May-Grünwald-Giemsa stain · bone marrow smear.
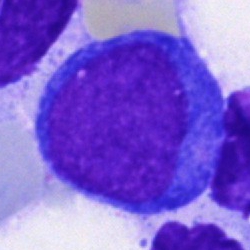
Classification = pronormoblast.